Bone marrow smear — 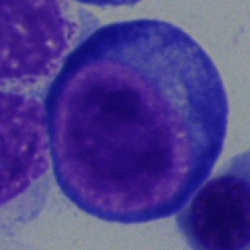 Q: Identify the cell.
A: It is a pronormoblast.